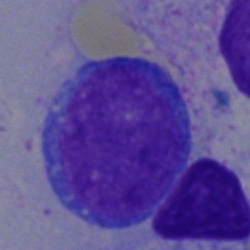 Showing a blast.